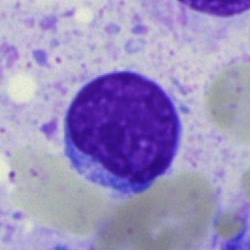

Impression → lymphocyte.